Cell of interest centered in the field; bone marrow smear.
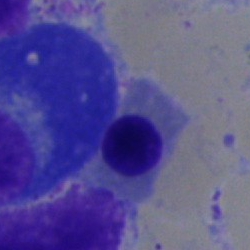

Morphology — erythroblast.